Bone marrow smear · 250×250 · 40× oil immersion.
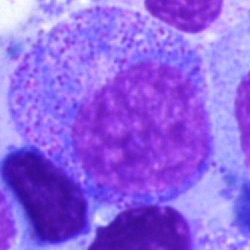

Specimen: bone marrow aspirate smear.
Classification: promyelocyte.
Lineage: myeloid.